May-Grünwald-Giemsa/Pappenheim stain · brightfield, 40× oil-immersion objective · bone marrow smear: 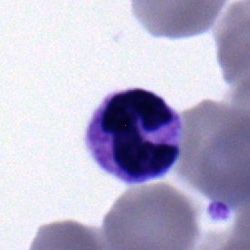 Specimen: bone marrow aspirate smear.
Cell type: neutrophil (segmented).